Bone marrow smear. 40× oil immersion. Image size 250×250.
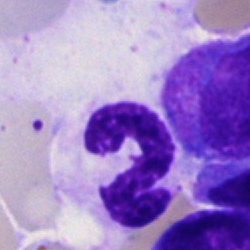
{"cell_type": "segmented neutrophil", "lineage": "myeloid"}